Bone marrow smear.
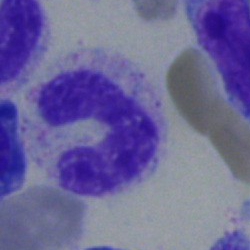 Specimen: bone marrow smear.
Cell type: band-form neutrophil.